Bone marrow smear
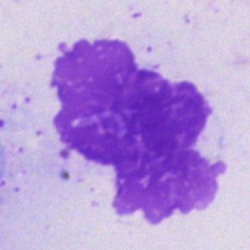

Q: What is shown here?
A: An artefact.